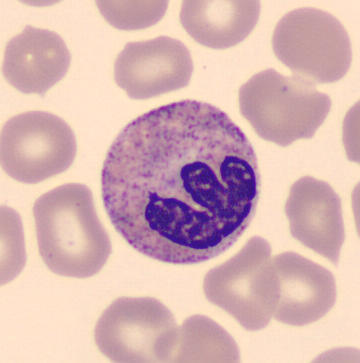
Q: What is the morphological classification of this cell?
A: Neutrophil (band).